MGG-stained. Bone marrow aspirate smear
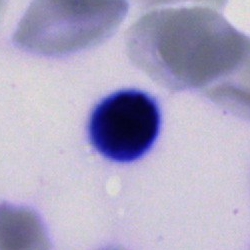Specimen: bone marrow aspirate smear.
Morphological class: unidentifiable cell.